Bone marrow aspirate smear
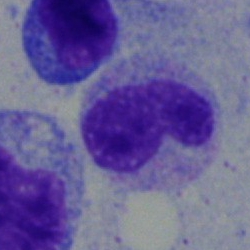
Impression — metamyelocyte.